Bone marrow smear: 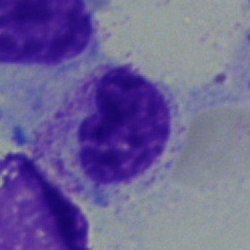 Specimen: bone marrow smear.
Classification: myelocyte.